Bone marrow aspirate smear:
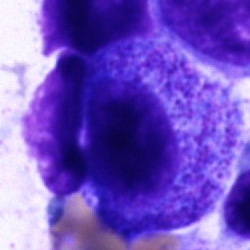Promyelocyte.